Bone marrow smear:
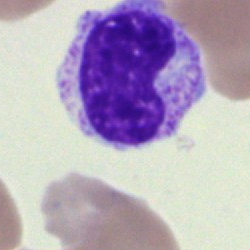 Morphology — metamyelocyte.